40× objective, oil immersion; May-Grünwald-Giemsa stain; bone marrow aspirate smear — 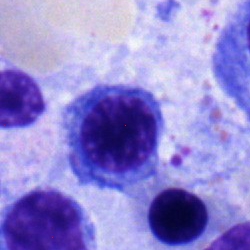

The cell shown is a normoblast.